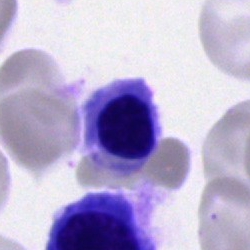 Specimen: bone marrow aspirate smear.
Classification: nucleated red blood cell.
Lineage: erythroid.